Bone marrow aspirate smear: 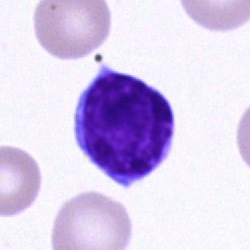
Classification — lymphocyte.